Bone marrow smear:
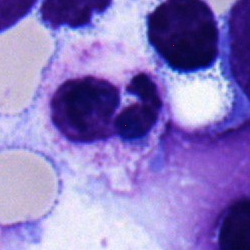The morphological class is segmented neutrophil.